Bone marrow aspirate smear; brightfield, 40× oil-immersion objective.
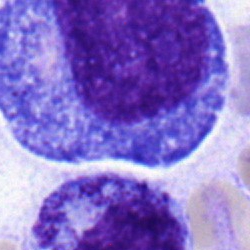Q: What cell is this?
A: This is a progranulocyte.